Bone marrow aspirate smear
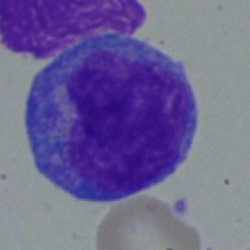 Morphology → blast.